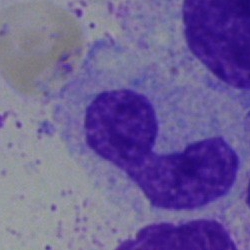 Classification — band neutrophil.